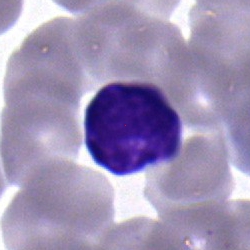Q: What cell is this?
A: Lymphocyte.